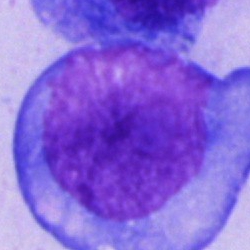Bone marrow smear showing a blast.